Peripheral blood smear
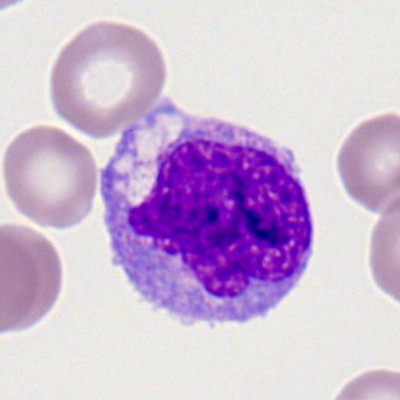 The morphological class is monocyte.